Bone marrow smear.
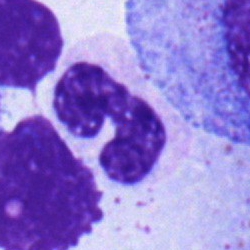 Cell at the center identified as a neutrophil (band).